250×250. Bone marrow smear.
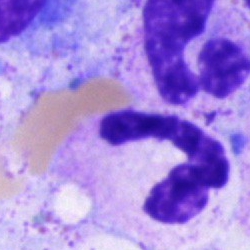 Q: Identify the cell.
A: Segmented neutrophil.